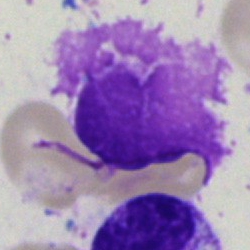

Artefact.